Bone marrow smear — 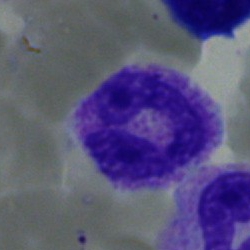 {"cell_type": "neutrophil (band)"}